Bone marrow smear.
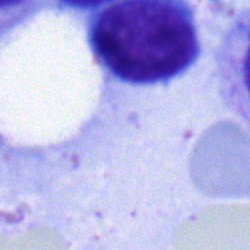

Showing a lymphocyte.